Bone marrow aspirate smear · MGG-stained · 250×250 — 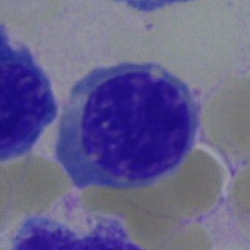
Specimen: bone marrow smear.
Cell: erythroblast.
Lineage: erythroid.